Bone marrow smear; cell of interest centered in the field — 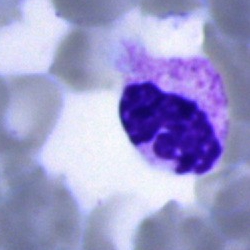Cell: polymorphonuclear neutrophil.